Bone marrow aspirate smear; brightfield, 40× oil-immersion objective; 250×250.
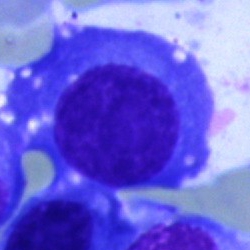Showing a plasmacyte.